Bone marrow smear: 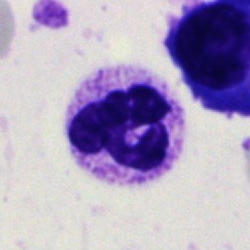 A polymorphonuclear neutrophil.